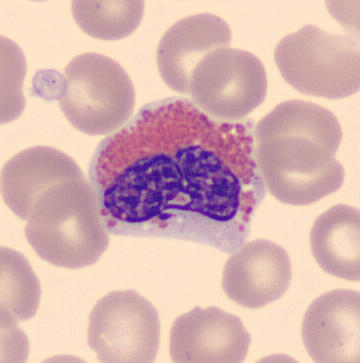 Showing an eosinophilic granulocyte.